Bone marrow smear · cell of interest centered in the field · 250×250: 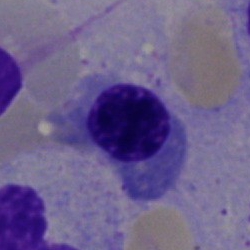 Q: What is the morphological classification of this cell?
A: It is a nucleated red cell.